Bone marrow smear; cropped around one cell
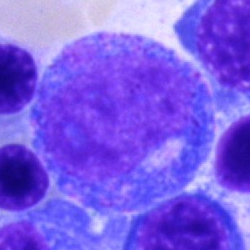

Q: What type of cell is this?
A: Progranulocyte.